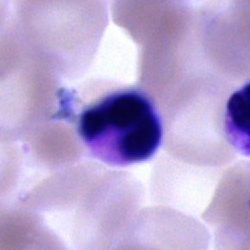 Q: What is the morphological classification of this cell?
A: It is a neutrophil (segmented).